Bone marrow smear
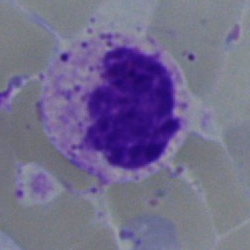 Q: What is the morphological classification of this cell?
A: Basophilic granulocyte.